Bone marrow smear
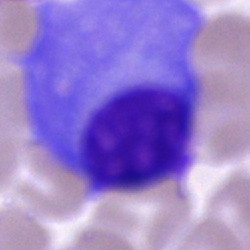 Plasma cell.